Image size 250×250; bone marrow smear; field centered on one cell — 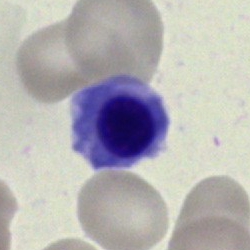 Cell type = erythroblast.